Image size 250×250. Single-cell crop. Bone marrow aspirate smear:
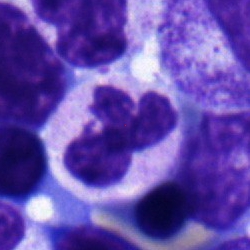

Impression — segmented neutrophil.